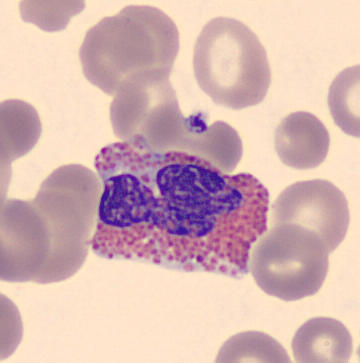Morphology — eosinophilic granulocyte.

360×363 px. Peripheral blood film.